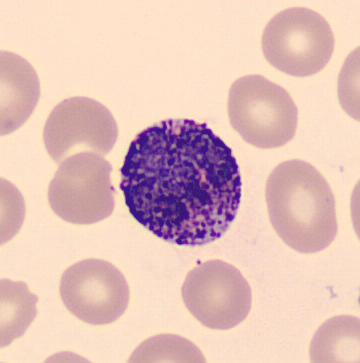
Impression — basophil. Peripheral blood film.